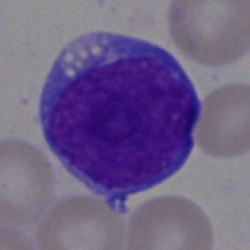 Classification = blast.